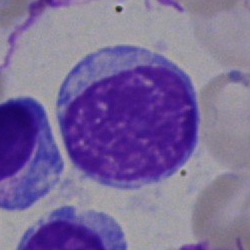 This is a lymphocyte.